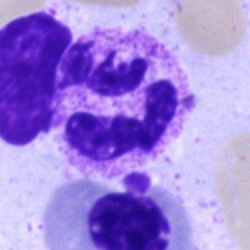Q: What is shown here?
A: A polymorphonuclear neutrophil.